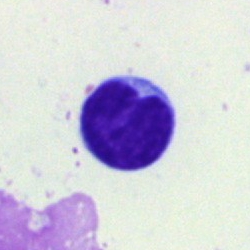
Lymphocyte.